250×250. Bone marrow smear. Single-cell crop.
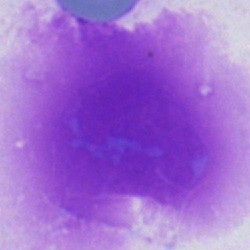 Morphology → artefact.